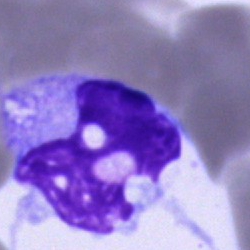Cell at the center identified as a monocyte.